Bone marrow aspirate smear · 250 by 250 pixels:
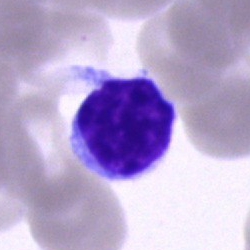

Classification: lymphocyte.